Bone marrow smear: 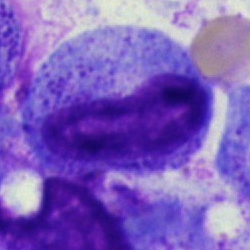 The cell shown is a promyelocyte.